Image size 250×250. Bone marrow smear. Brightfield microscopy, 40× oil immersion.
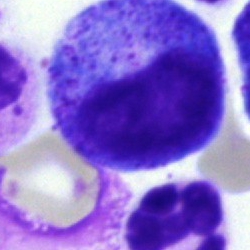 This is a progranulocyte.